Peripheral blood film.
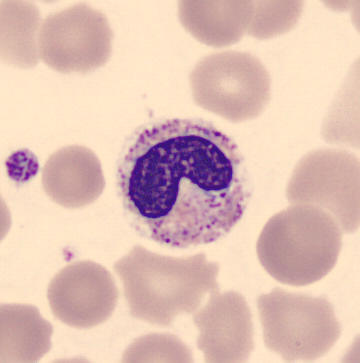 Showing a band neutrophil.